Bone marrow aspirate smear — 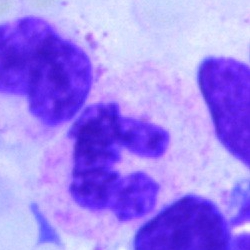
The cell shown is a neutrophil (segmented).